Bone marrow smear
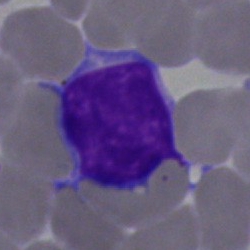 Q: What cell is this?
A: Lymphocyte.